Bone marrow smear: 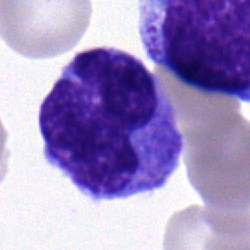 Specimen: bone marrow aspirate smear.
Morphological class: monocyte.
Lineage: myeloid.